Cropped around one cell · bone marrow smear:
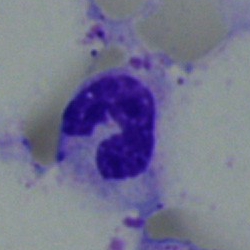
Morphology — neutrophil (band).